Bone marrow aspirate smear; field centered on one cell; 40× objective, oil immersion
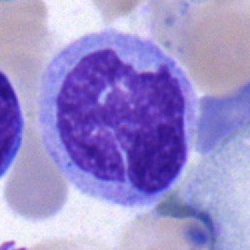 Q: What is the morphological classification of this cell?
A: This is a monocyte.